Bone marrow smear · brightfield, 40× oil-immersion objective
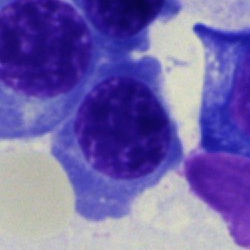 Nucleated red cell.